Bone marrow smear; May-Grünwald-Giemsa stain; 40× objective, oil immersion.
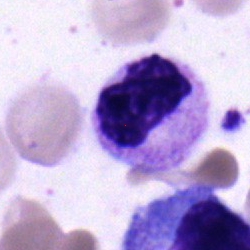

Cell at the center identified as a myelocyte.